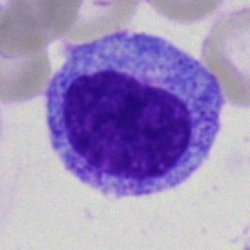 Cell type: myelocyte.